40× objective, oil immersion. Bone marrow aspirate smear:
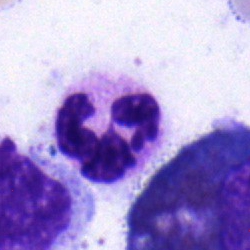 Specimen: bone marrow aspirate smear.
Cell type: polymorphonuclear neutrophil.
Lineage: myeloid.